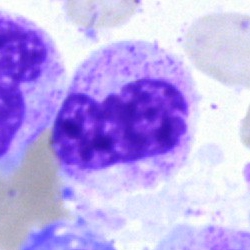 Cell type — band-form neutrophil.